Cell of interest centered in the field; 400×400 px; peripheral blood smear: 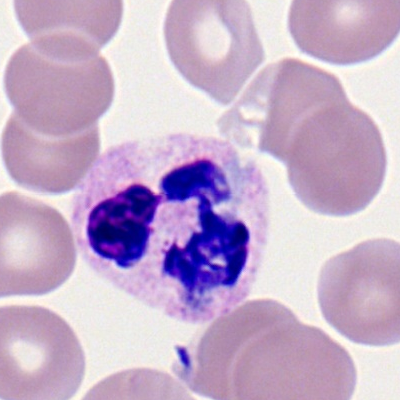
A lymphocyte.